Bone marrow smear:
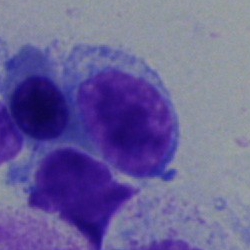 Specimen: bone marrow smear.
Cell type: lymphocyte.
Lineage: lymphoid.